Bone marrow aspirate smear: 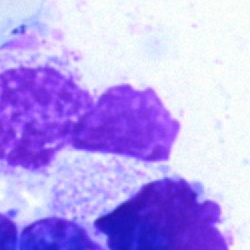{"cell_type": "artifact"}